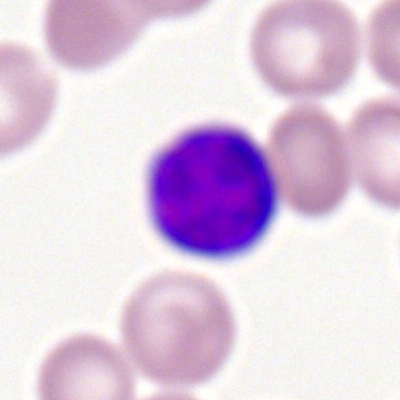
Cell: lymphocyte.